Bone marrow aspirate smear · brightfield microscopy, 40× oil immersion — 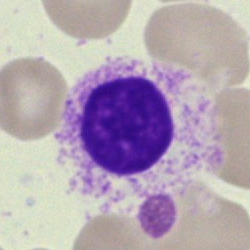This is an artifact.